May-Grünwald-Giemsa stain; bone marrow aspirate smear; single-cell crop — 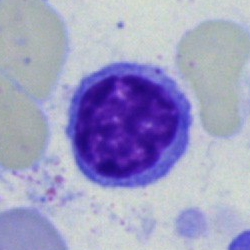 Cell at the center identified as a lymphocyte.